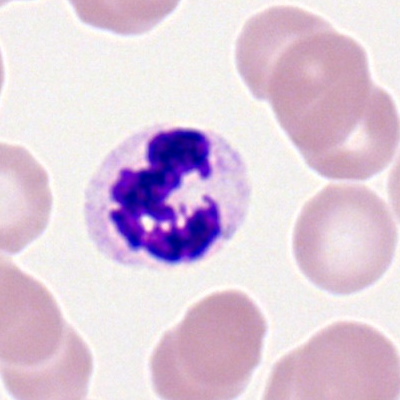Specimen: peripheral blood film.
Cell type: polymorphonuclear neutrophil.
Lineage: myeloid.